Bone marrow smear. Cropped around one cell.
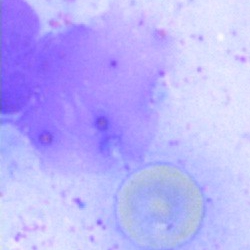

Morphology → artifact.